Field centered on one cell; bone marrow aspirate smear: 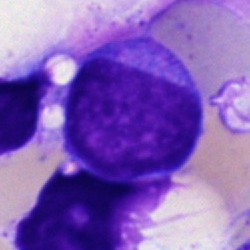

Impression — blast.